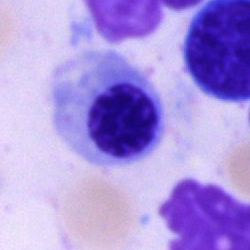Cell type — normoblast.